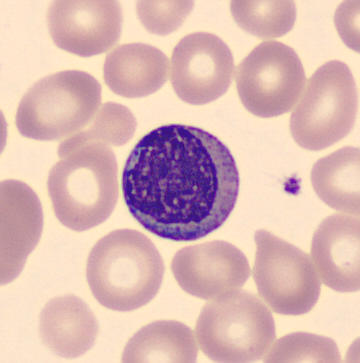 Image size 360×363; peripheral blood film.

Showing a metamyelocyte.